Bone marrow smear — 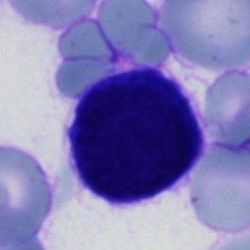Morphological class: unidentifiable cell.